Brightfield, 40× oil-immersion objective; bone marrow smear.
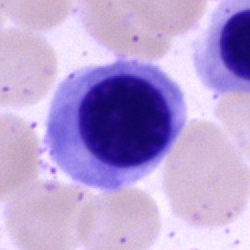 Impression — erythroblast.